Bone marrow smear
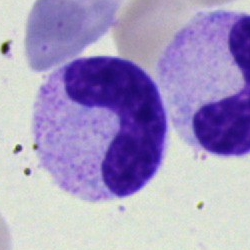 Cell — neutrophil (band).